Bone marrow smear · May-Grünwald-Giemsa stain
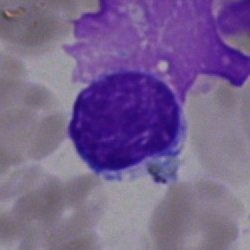
Impression — lymphocyte.